Bone marrow smear: 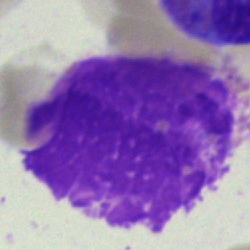Cell at the center identified as an artifact.